Bone marrow aspirate smear.
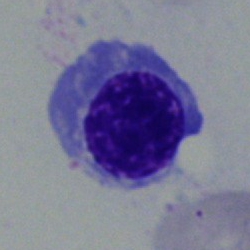 This is a normoblast.